100× objective, oil immersion. Image size 400×400. Peripheral blood film:
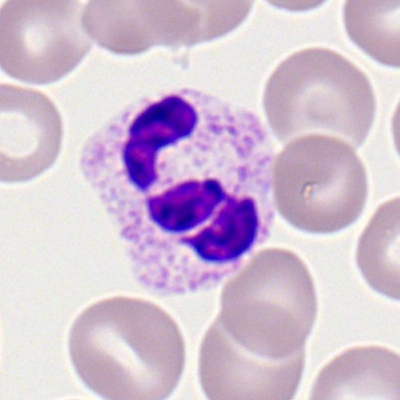 Impression — polymorphonuclear neutrophil.